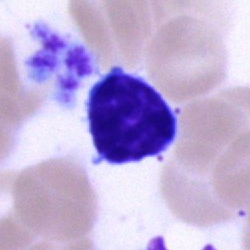Classification — lymphocyte.